Bone marrow smear — 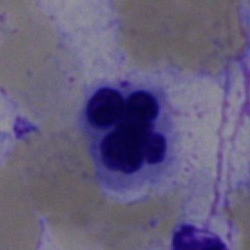

Morphology consistent with a nucleated red blood cell.